Brightfield microscopy, 40× oil immersion; MGG-stained; bone marrow aspirate smear:
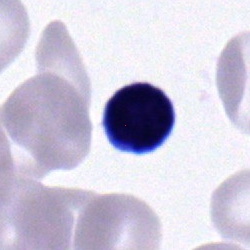 Morphology consistent with a lymphocyte.